Bone marrow aspirate smear — 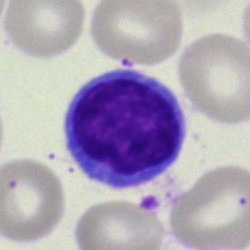Lymphocyte.